Bone marrow aspirate smear. Image size 250×250 — 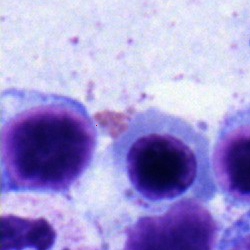A lymphocyte.